250 by 250 pixels · bone marrow aspirate smear:
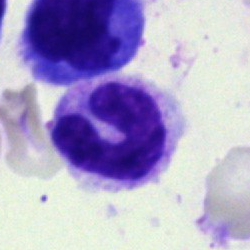 Q: What is the morphological classification of this cell?
A: Neutrophil (band).